Bone marrow aspirate smear · MGG-stained
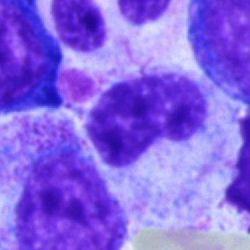Showing a stab cell.